Image size 250×250; cell of interest centered in the field; bone marrow smear:
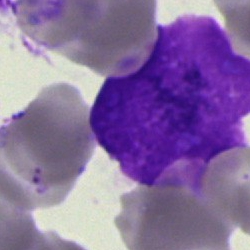Impression → artefact.